Bone marrow aspirate smear; MGG-stained.
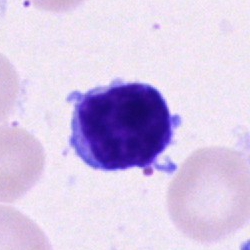 Specimen: bone marrow smear.
Morphological class: lymphocyte.
Lineage: lymphoid.